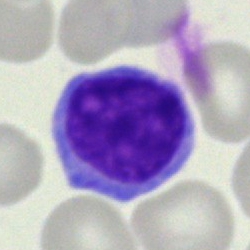Cell at the center identified as a lymphocyte.